Bone marrow smear
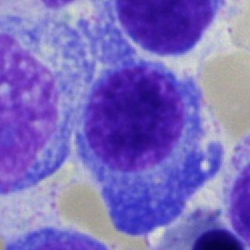
Q: Which cell type is shown here?
A: A plasma cell.